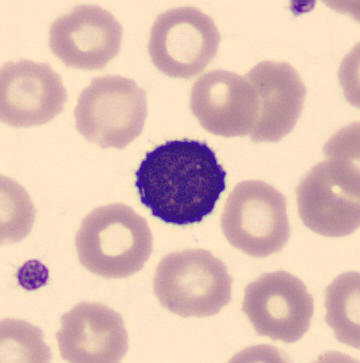 Imaged on a CellaVision DM96 analyser · peripheral blood film · field centered on one cell.
Classification — lymphocyte.